Bone marrow aspirate smear:
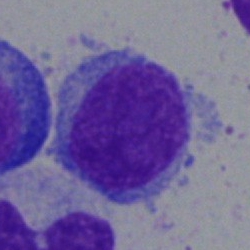
The cell is lymphocyte.